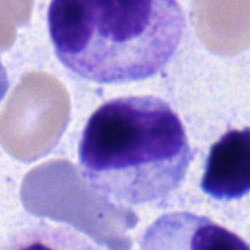
This is a neutrophil (segmented).